Bone marrow aspirate smear
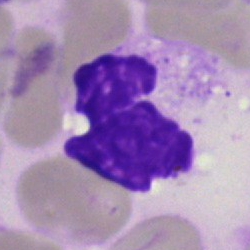

Specimen: bone marrow aspirate smear.
Cell: artefact.